Bone marrow smear
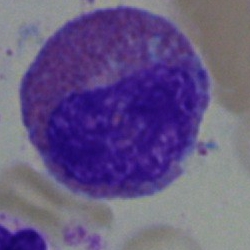
Q: Identify the cell.
A: Eosinophilic granulocyte.